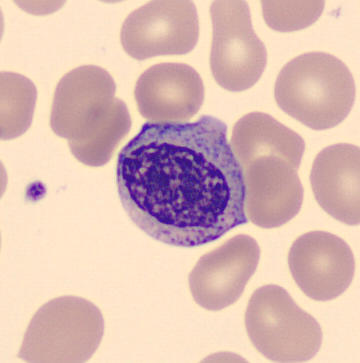

Image: Peripheral blood smear.

Showing a myelocyte.